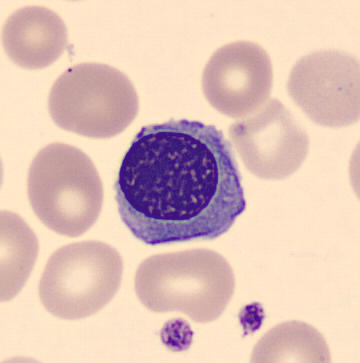 A nucleated red cell. Peripheral blood film.